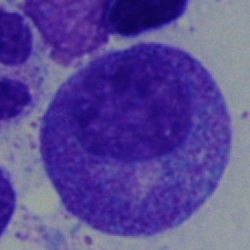

The cell shown is a progranulocyte.